Cell of interest centered in the field; MGG-stained; bone marrow smear:
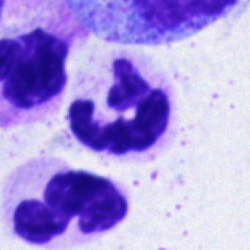 A polymorphonuclear neutrophil.